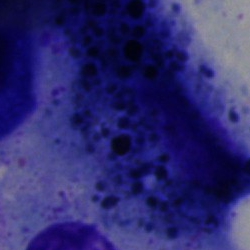 Impression — artifact.